Bone marrow smear. Pappenheim-stained — 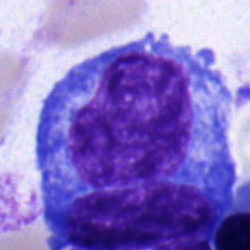

Q: What is shown here?
A: A promyelocyte.